Bone marrow smear:
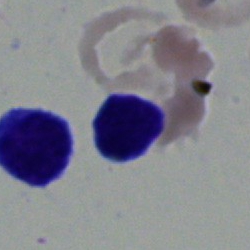Specimen: bone marrow aspirate smear.
Classification: lymphocyte.
Lineage: lymphoid.